Bone marrow aspirate smear: 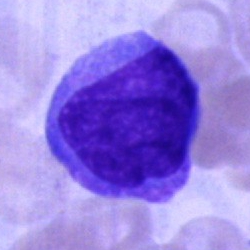
Morphology → blast cell.